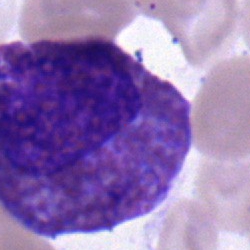Bone marrow aspirate smear, cell at the center — eosinophilic granulocyte.